Bone marrow smear:
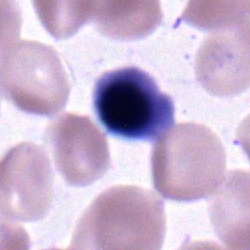
Normoblast.